Bone marrow aspirate smear
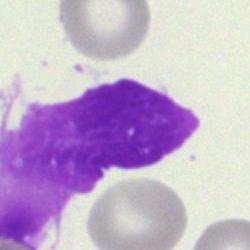Cell: artifact.